Peripheral blood film:
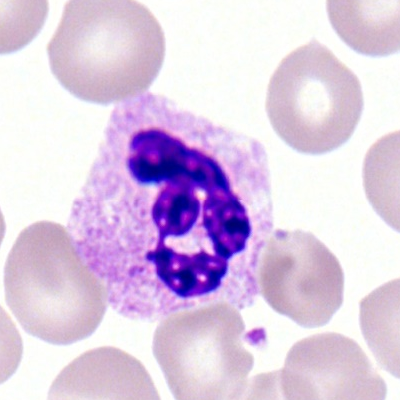 A segmented neutrophil.